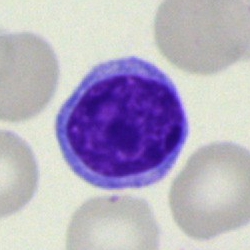

Cell type — lymphocyte.